Bone marrow smear — 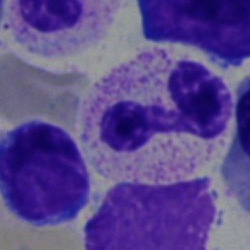
Q: What is the morphological classification of this cell?
A: Neutrophil (segmented).